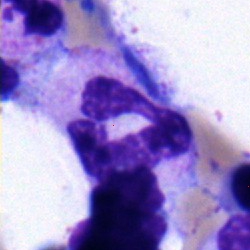

Morphology consistent with a polymorphonuclear neutrophil.